Automated cell imaging (CellaVision DM96); peripheral blood film: 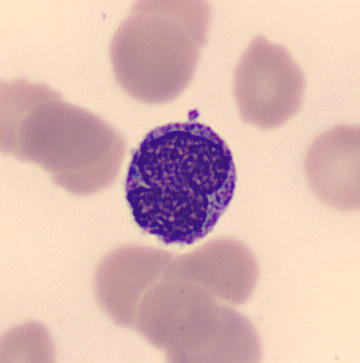

Morphological class = monocyte.